Bone marrow aspirate smear:
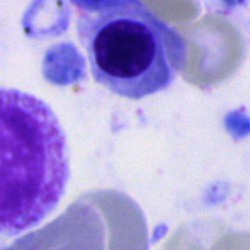

Q: What is the morphological classification of this cell?
A: This is an erythroblast.